Peripheral blood smear
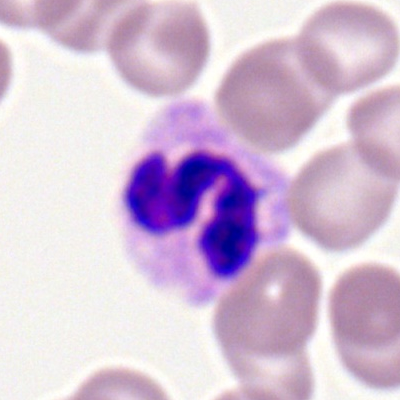 Q: Which cell type is shown here?
A: A neutrophil (segmented).